250×250 px; bone marrow smear:
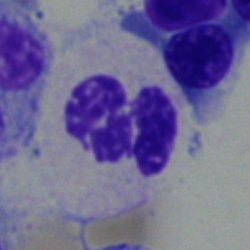Impression → polymorphonuclear neutrophil.